Field centered on one cell · bone marrow smear.
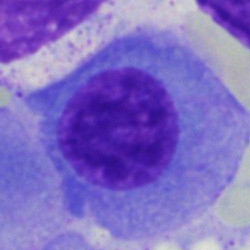 Morphological class — plasma cell.